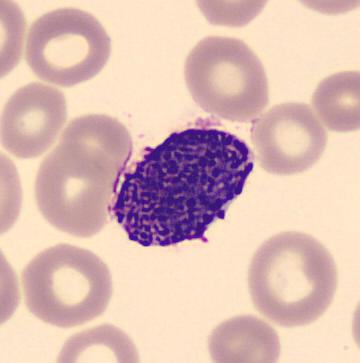
Basophilic granulocyte.

Preparation: Peripheral blood film.